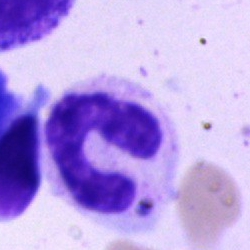Showing a neutrophil (band).